Bone marrow smear — 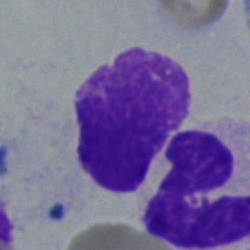The cell is polymorphonuclear neutrophil.